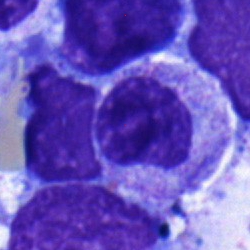 Cell at the center identified as a myelocyte.